Pappenheim-stained; bone marrow smear; brightfield microscopy, 40× oil immersion: 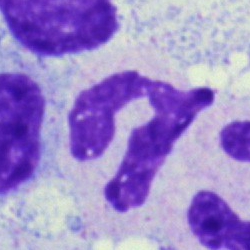

Classification — polymorphonuclear neutrophil.